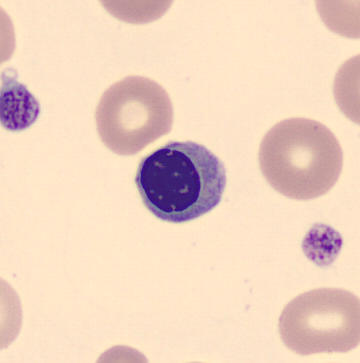 Peripheral blood smear showing a nucleated red blood cell.